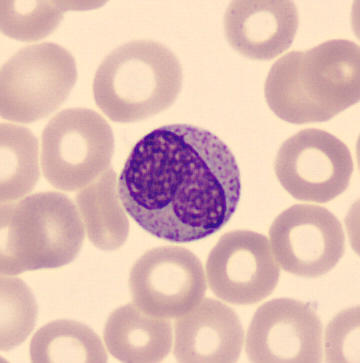

Acquisition: Peripheral blood film. Image size 360×363.
Cell at the center identified as a metamyelocyte.